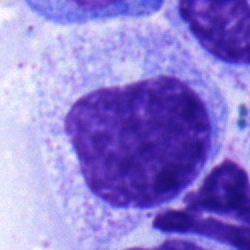
Bone marrow smear showing a myelocyte.